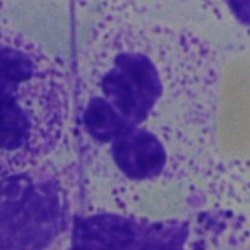 Bone marrow aspirate smear, cell at the center — segmented neutrophil.